Bone marrow aspirate smear; single-cell crop.
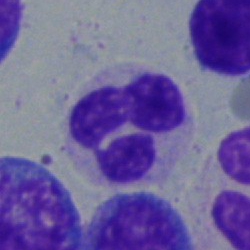The cell is band neutrophil.